Bone marrow aspirate smear · MGG-stained · 250×250
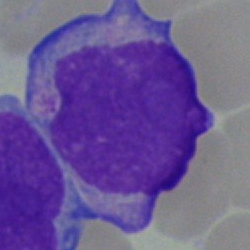
Q: What is the morphological classification of this cell?
A: Blast cell.